Bone marrow aspirate smear. 250×250: 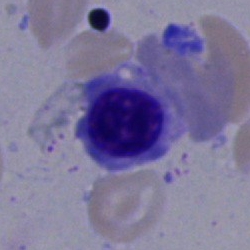

Q: What is shown here?
A: Nucleated red blood cell.